May-Grünwald-Giemsa/Pappenheim stain; bone marrow aspirate smear
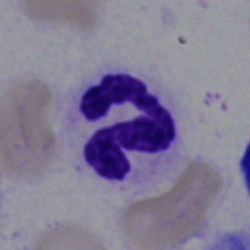
Morphology → neutrophil (segmented).